40× oil immersion; MGG-stained; bone marrow smear:
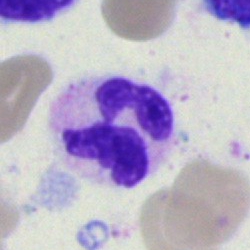
Q: What is the morphological classification of this cell?
A: This is a polymorphonuclear neutrophil.